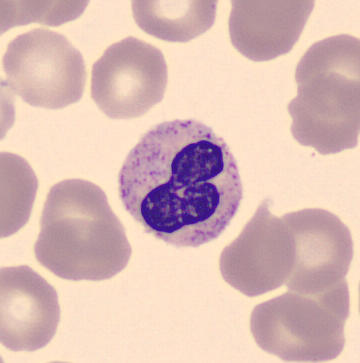
Acquisition: Cropped around one cell · peripheral blood smear · CellaVision DM96 digital cell image. Morphology → band-form neutrophil.